Bone marrow aspirate smear — 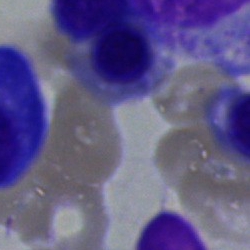

Erythroblast.